Bone marrow smear · MGG-stained: 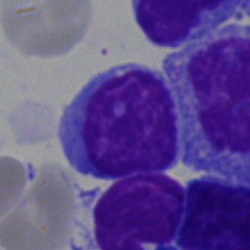Morphology → lymphocyte.